Image size 250×250; brightfield microscopy, 40× oil immersion; bone marrow aspirate smear — 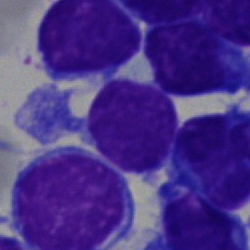
Q: Which cell type is shown here?
A: Lymphocyte.